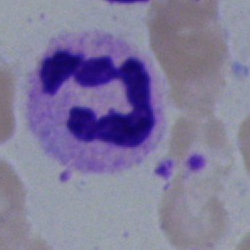{"cell_type": "polymorphonuclear neutrophil", "lineage": "myeloid"}